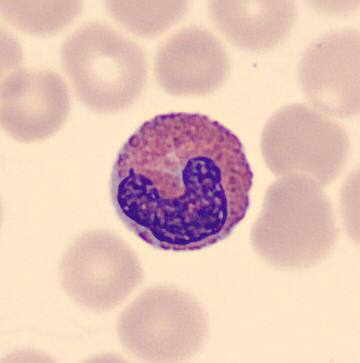 Preparation: Peripheral blood smear · imaged on a CellaVision DM96 analyser. Classification: eosinophil.